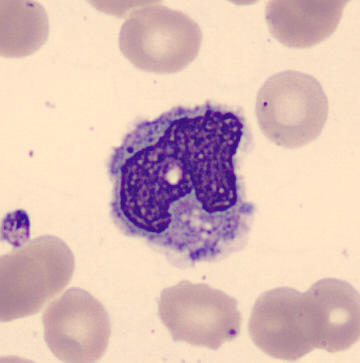 Morphology → monocyte. Peripheral blood film.